250 by 250 pixels · Pappenheim-stained · bone marrow aspirate smear:
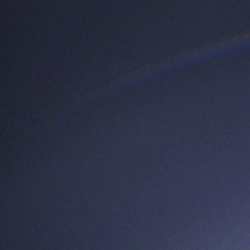 Cell type: artifact.